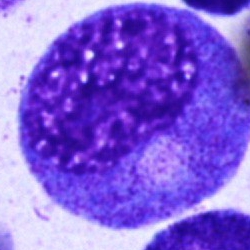
Cell: progranulocyte.